Bone marrow aspirate smear:
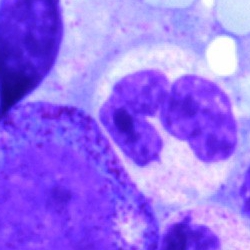Morphological class: segmented neutrophil.